Peripheral blood film
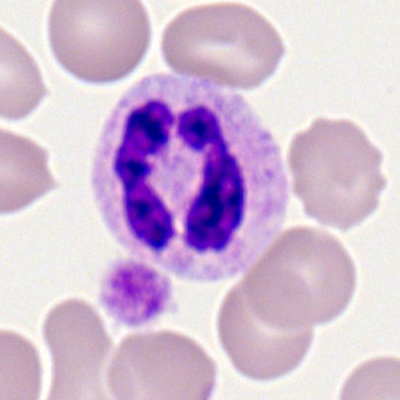

Cell — segmented neutrophil.